Pappenheim-stained; image size 250×250; bone marrow smear — 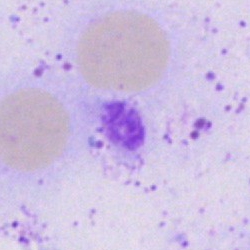
Showing an artifact.